250×250 px. Bone marrow smear. May-Grünwald-Giemsa/Pappenheim stain.
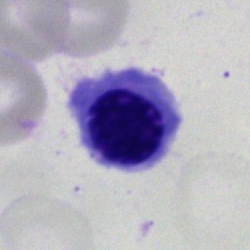

The morphological class is erythroblast.